Bone marrow aspirate smear
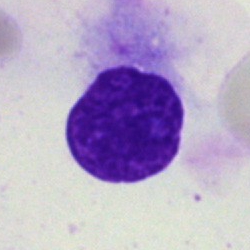The cell is artefact.